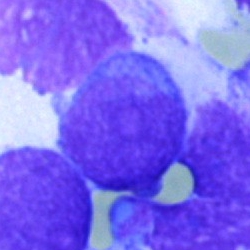
Showing a blast cell.